Single-cell crop; bone marrow aspirate smear; MGG-stained: 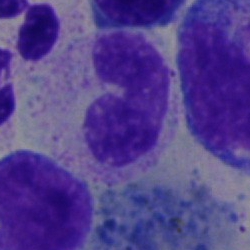Q: Identify the cell.
A: This is a band-form neutrophil.